Peripheral blood film: 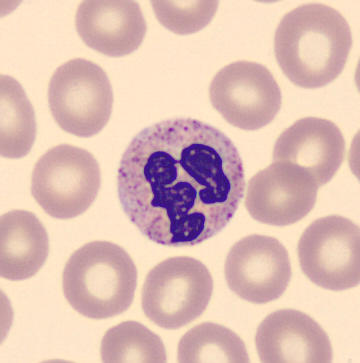
Cell type: neutrophil (segmented).